100× oil immersion, 14.14 px/µm; cell of interest centered in the field; peripheral blood film
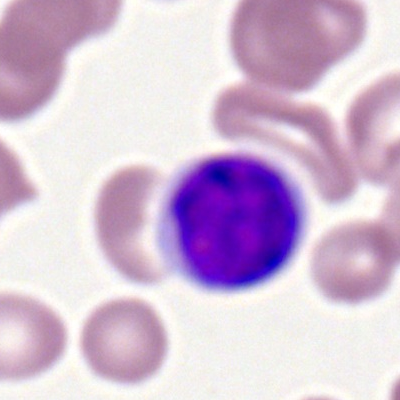

Q: What cell is this?
A: Typical lymphocyte.